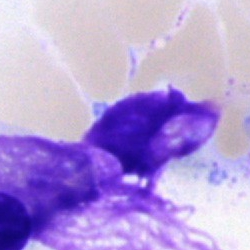
Morphology consistent with an artefact.